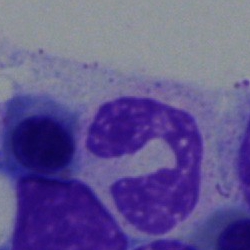The classification is stab cell.